Bone marrow smear. 250×250
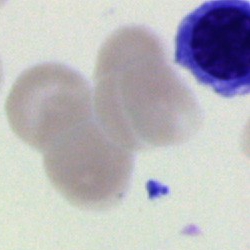
The morphological class is unidentifiable cell.